Bone marrow smear — 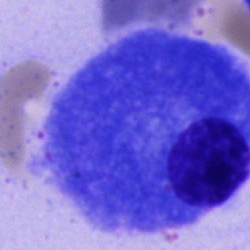This is a plasma cell.